Bone marrow aspirate smear:
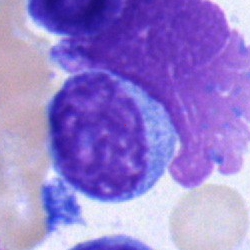 A lymphocyte.